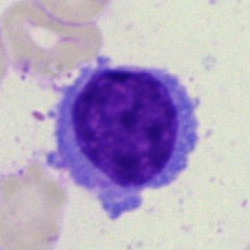Cell = lymphocyte.